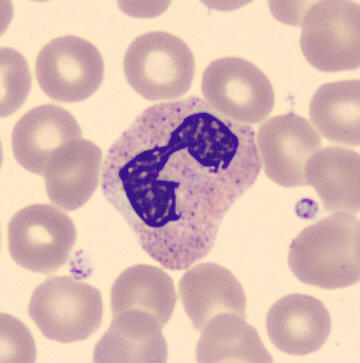Q: Identify the cell.
A: Segmented neutrophil.